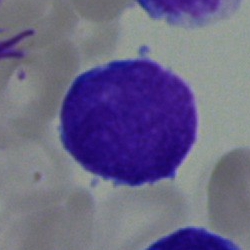Morphology → blast cell.